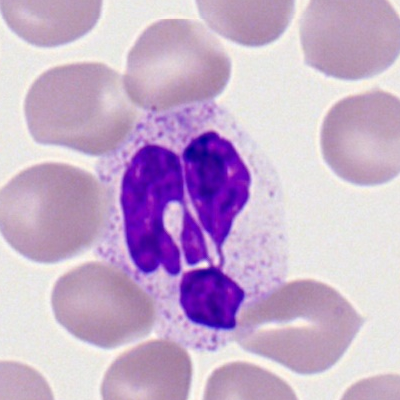Classification — segmented neutrophil.